Bone marrow aspirate smear; cropped around one cell
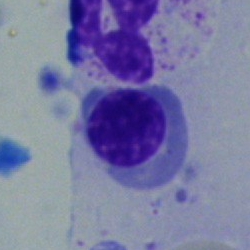
Morphology consistent with a nucleated red cell.